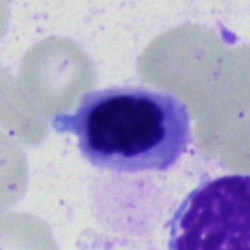

Morphological class = nucleated red blood cell.